Bone marrow aspirate smear · single-cell crop: 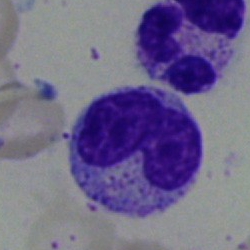

Morphological class: metamyelocyte.